Bone marrow smear · 250 by 250 pixels · 40× objective, oil immersion
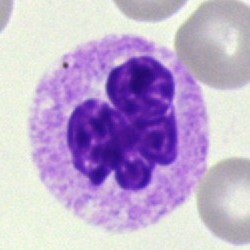 Classification = segmented neutrophil.